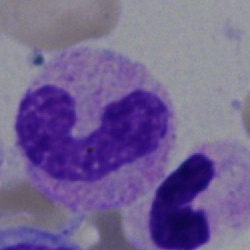 Q: What cell is this?
A: Band-form neutrophil.